Brightfield, 40× oil-immersion objective · bone marrow aspirate smear.
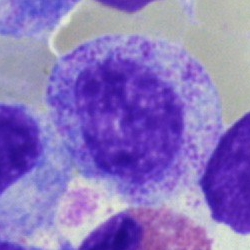This is a myelocyte.